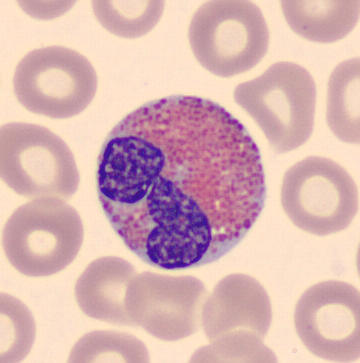
Cell at the center identified as an eosinophilic granulocyte.
Cropped around one cell · peripheral blood smear.